Bone marrow smear · 40× objective, oil immersion · field centered on one cell.
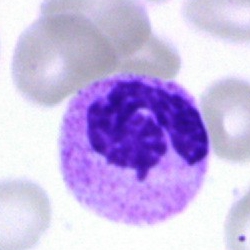

Classification = segmented neutrophil.